Bone marrow aspirate smear · May-Grünwald-Giemsa/Pappenheim stain — 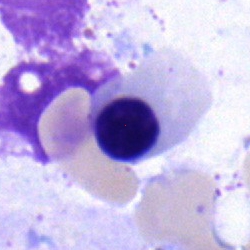

Classification = erythroblast.